400×400 px. Peripheral blood smear:
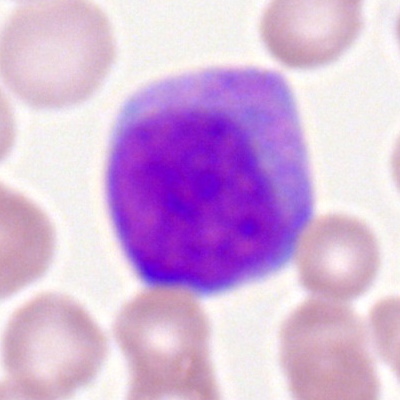 Morphology consistent with a myeloblast.